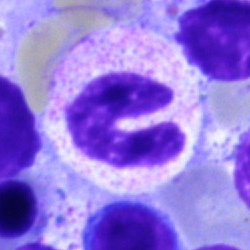 Impression — band neutrophil.